Peripheral blood film.
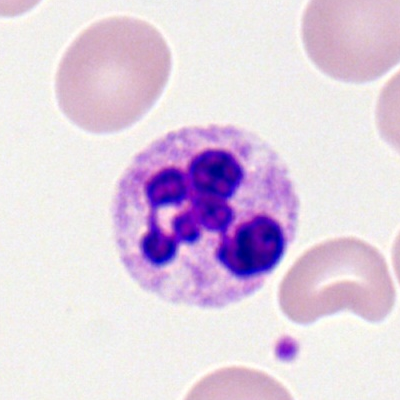Neutrophil (segmented).